Bone marrow aspirate smear.
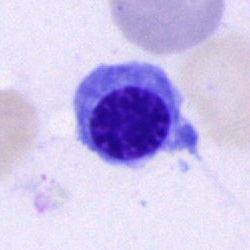
Specimen: bone marrow smear.
Cell: erythroblast.